Romanowsky-type stain; peripheral blood smear; cell of interest centered in the field
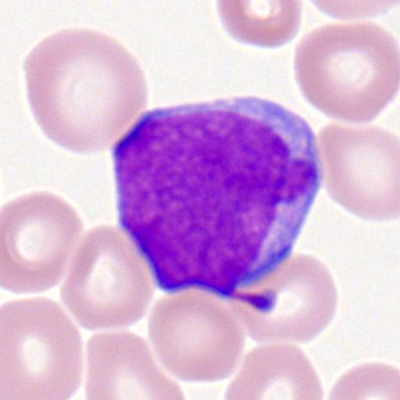

Impression — myeloblast.